Bone marrow aspirate smear:
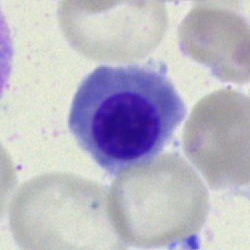Impression → nucleated red blood cell.